Cropped around one cell. Bone marrow smear: 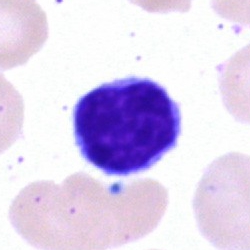

Showing a lymphocyte.